250 by 250 pixels; bone marrow aspirate smear: 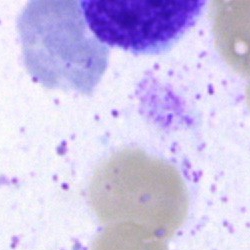
This is an artifact.